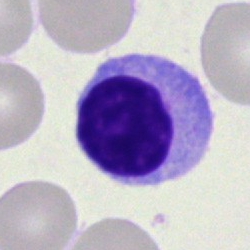This is a lymphocyte.